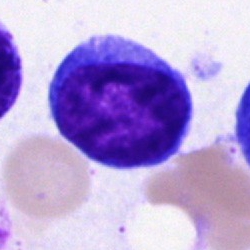 Classification: blast.